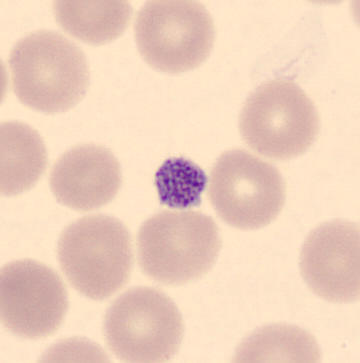This is a thrombocyte. Image: Peripheral blood film · MGG-stained.